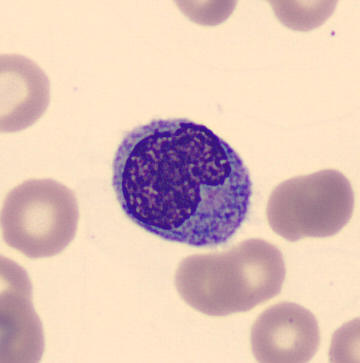 A monocyte.
Image: Peripheral blood film · May Grünwald-Giemsa stain · 360×363 px.